Bone marrow aspirate smear:
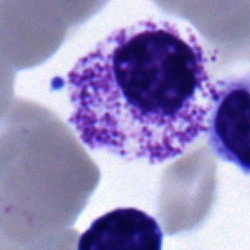This is a myelocyte.